Bone marrow smear
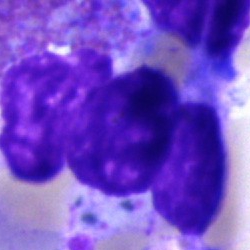
{"cell_type": "artefact"}